Bone marrow smear — 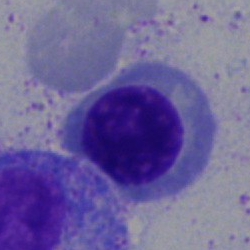 Showing an erythroblast.